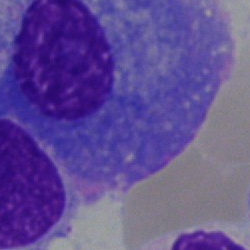
Cell: plasmacyte.